Bone marrow aspirate smear.
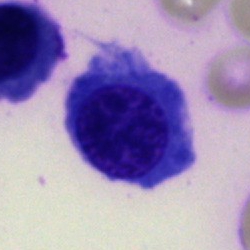
Morphology → erythroblast.